May-Grünwald-Giemsa/Pappenheim stain; bone marrow smear: 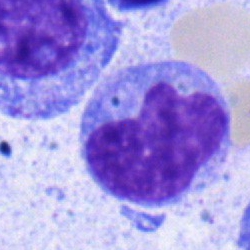

This is a monocyte.